Bone marrow smear:
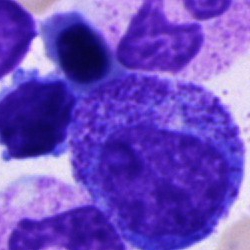
Morphology consistent with a promyelocyte.